Image size 250×250 · May-Grünwald-Giemsa/Pappenheim stain · bone marrow aspirate smear
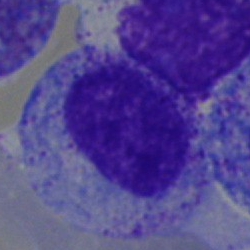

Q: What is the morphological classification of this cell?
A: Myelocyte.